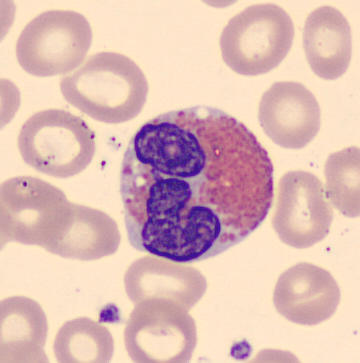
Morphology consistent with an eosinophilic granulocyte.